Bone marrow smear. Image size 250×250: 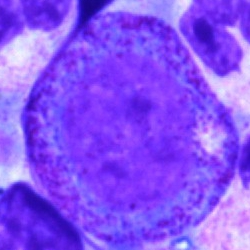

Morphology → progranulocyte.